Peripheral blood film.
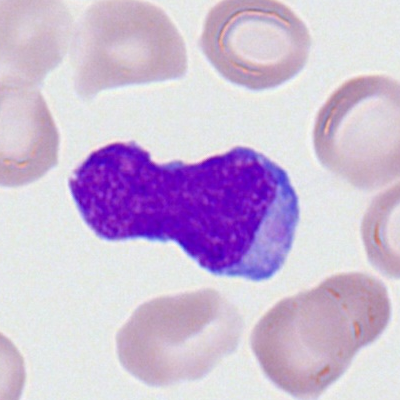
Specimen: peripheral blood film.
Classification: myeloblast.
Lineage: myeloid.